Bone marrow smear
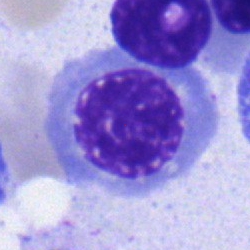 The cell shown is an erythroblast.